Bone marrow smear. Cropped around one cell.
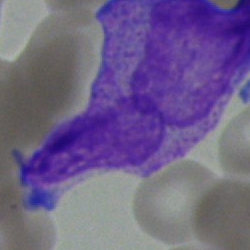
Morphology consistent with a blast cell.